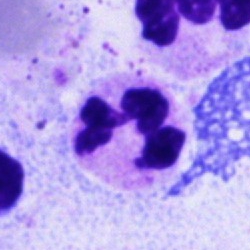Specimen: bone marrow aspirate smear.
Classification: segmented neutrophil.
Lineage: myeloid.